Bone marrow smear. Pappenheim-stained.
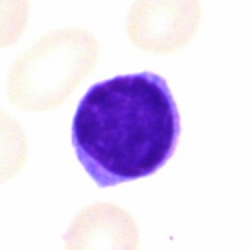 Cell: lymphocyte.